May-Grünwald-Giemsa stain; bone marrow smear; 40× oil immersion — 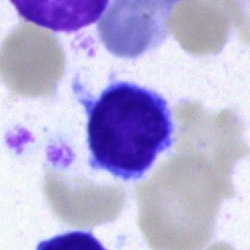Classification — lymphocyte.